Bone marrow smear: 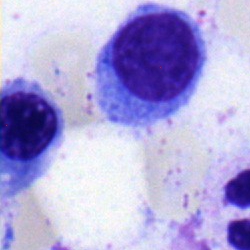 A normoblast.